Bone marrow aspirate smear · single-cell crop: 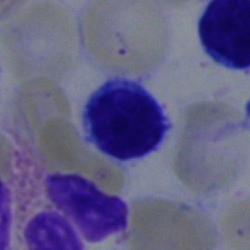
Cell type: lymphocyte.